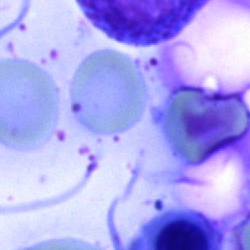
Bone marrow aspirate smear, cell at the center — artifact.